Bone marrow smear; 250×250 px: 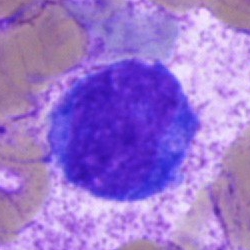Specimen: bone marrow aspirate smear.
Morphological class: blast.